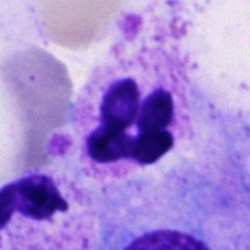Cell type: neutrophil (segmented).